MGG stain; peripheral blood smear.
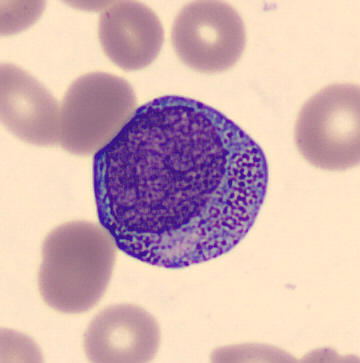

Q: What is the morphological classification of this cell?
A: This is a progranulocyte.